Bone marrow smear:
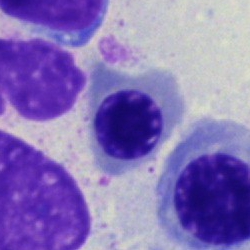
Specimen: bone marrow smear.
Cell type: nucleated red blood cell.
Lineage: erythroid.